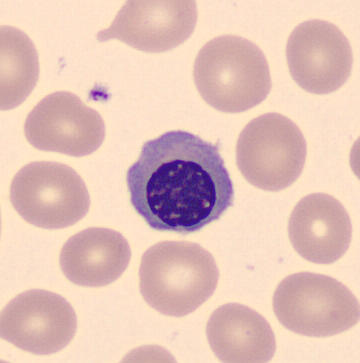 CellaVision DM96. MGG stain. Peripheral blood film.

Classification — erythroblast.